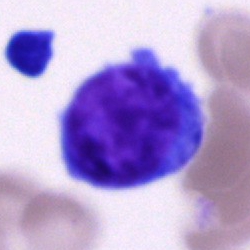Q: What is the morphological classification of this cell?
A: Blast.